Bone marrow aspirate smear.
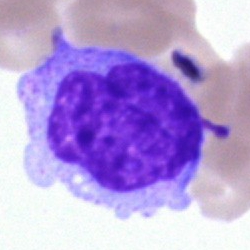

Specimen: bone marrow aspirate smear.
Cell: monocyte.
Lineage: myeloid.